Bone marrow aspirate smear; 250×250 px.
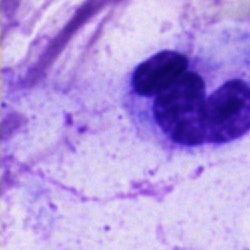

Cell — artefact.